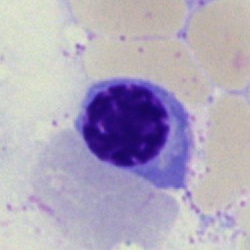
The classification is erythroblast.